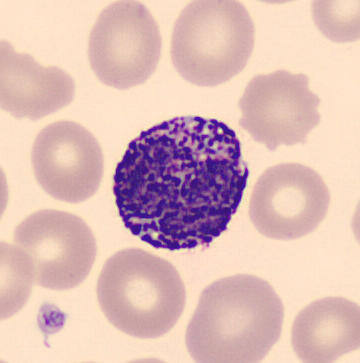This is a basophil.